Bone marrow aspirate smear
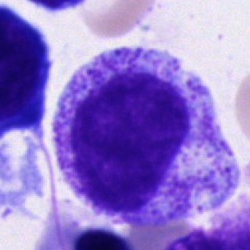The classification is promyelocyte.